Bone marrow aspirate smear. May-Grünwald-Giemsa stain — 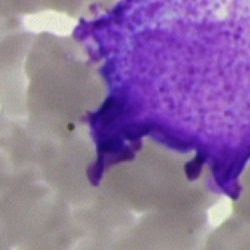
The cell is blast.